Bone marrow smear · 40× oil immersion.
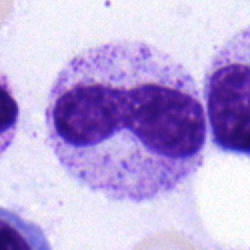 Specimen: bone marrow aspirate smear.
Morphological class: band neutrophil.
Lineage: myeloid.